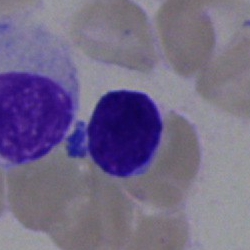

Q: What is the morphological classification of this cell?
A: Lymphocyte.